Bone marrow aspirate smear: 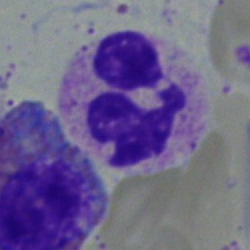Cell: neutrophil (segmented).